MGG-stained. Bone marrow aspirate smear: 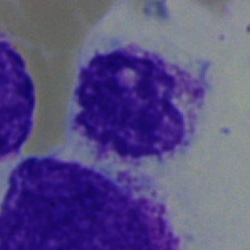
Cell at the center identified as a segmented neutrophil.